Bone marrow smear · brightfield microscopy, 40× oil immersion
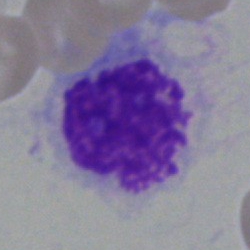
This is an artefact.